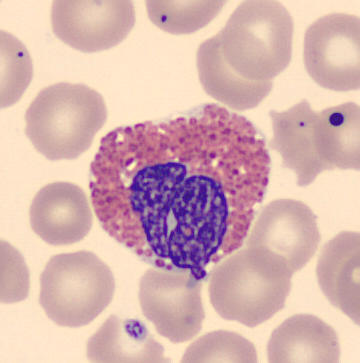Q: What is shown here?
A: An eosinophil.